Bone marrow aspirate smear: 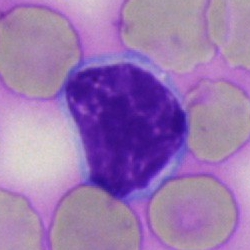

Specimen: bone marrow smear.
Classification: lymphocyte.
Lineage: lymphoid.